Bone marrow aspirate smear
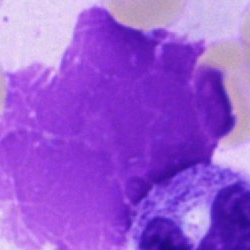Cell: artifact.